Single-cell crop; image size 400×400; peripheral blood smear: 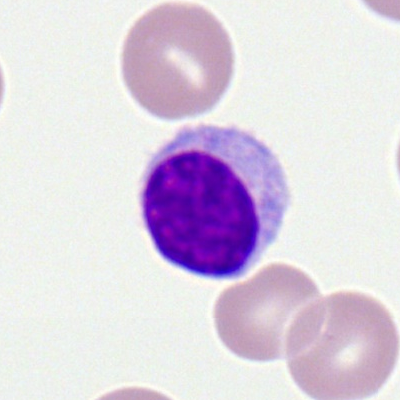This is a lymphocyte.